Bone marrow smear:
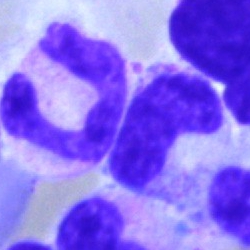This is a neutrophil (segmented).